Bone marrow aspirate smear:
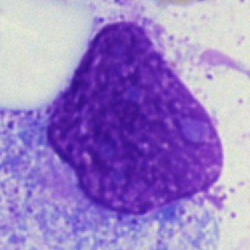
Impression → artefact.